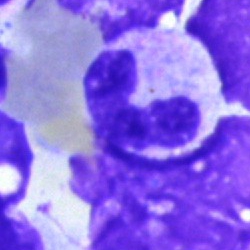
Specimen: bone marrow smear.
Classification: band-form neutrophil.
Lineage: myeloid.